Bone marrow smear
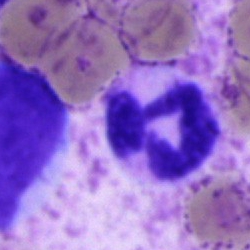 Morphology → polymorphonuclear neutrophil.